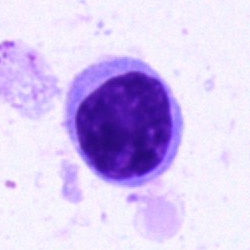

Single-cell crop from a bone marrow smear: lymphocyte.